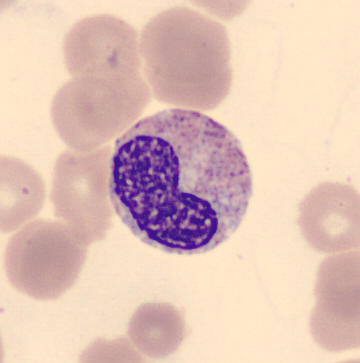

From a peripheral blood smear: a metamyelocyte.